Peripheral blood smear: 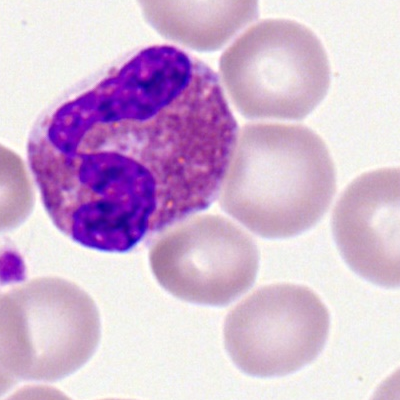
Cell type — eosinophilic granulocyte.